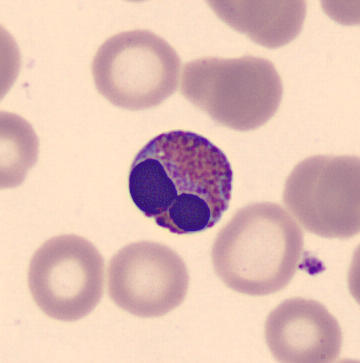 Preparation: 360×363. May Grünwald-Giemsa stain. Peripheral blood smear.
The cell is eosinophil.